Bone marrow aspirate smear; Pappenheim-stained; cropped around one cell: 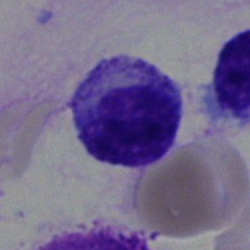

Morphological class: myelocyte.